Bone marrow aspirate smear — 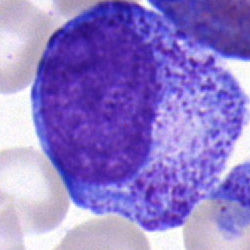Q: What is shown here?
A: This is a promyelocyte.